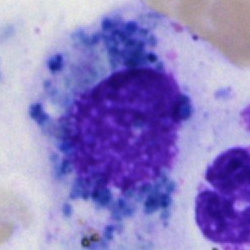 Morphological class: artefact.